40× oil immersion · bone marrow smear:
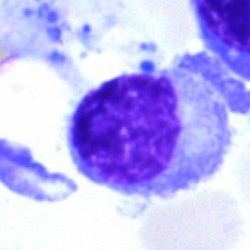Q: What cell is this?
A: It is a lymphocyte.